Bone marrow smear — 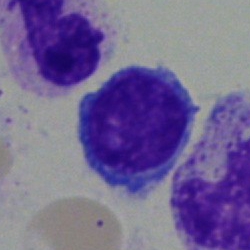

Morphological class = lymphocyte.